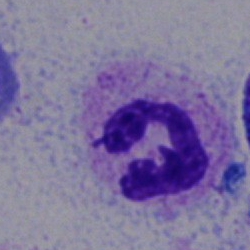
Cell = segmented neutrophil.